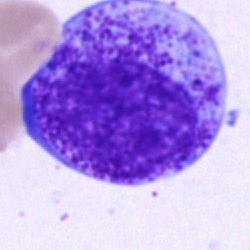

Morphology → progranulocyte.